Bone marrow aspirate smear · May-Grünwald-Giemsa stain: 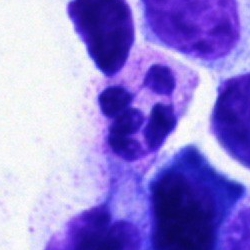
Morphological class — segmented neutrophil.